Bone marrow smear: 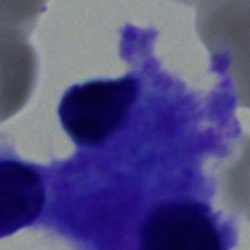 Morphology → artifact.